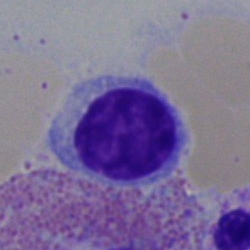

Cell type = lymphocyte.